Bone marrow smear
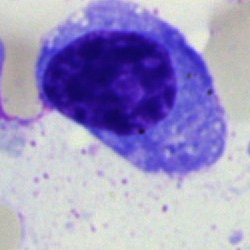 Plasmacyte.